40× objective, oil immersion; cell of interest centered in the field; bone marrow smear
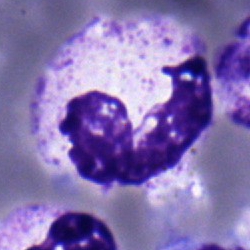 A stab cell.